Bone marrow smear · field centered on one cell · image size 250×250
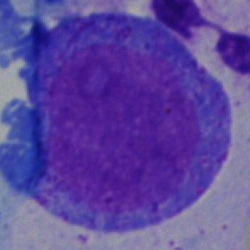 Morphology consistent with a progranulocyte.